Bone marrow smear; cell of interest centered in the field:
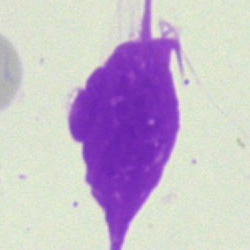

Morphology consistent with an artefact.